Bone marrow aspirate smear:
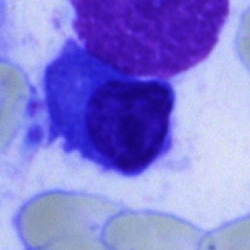
A plasma cell.